Image size 250×250. MGG-stained. Bone marrow smear.
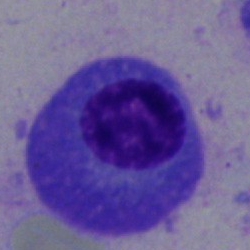 Morphological class: plasmacyte.